Field centered on one cell; bone marrow aspirate smear
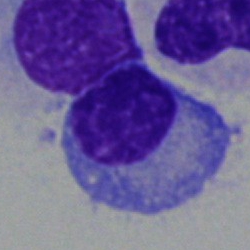
The cell shown is a plasmacyte.